Bone marrow smear
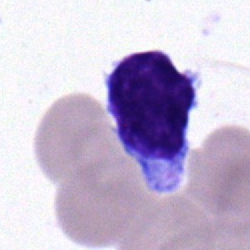 Cell at the center identified as a lymphocyte.